Bone marrow aspirate smear.
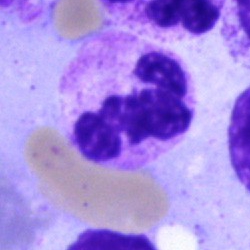

Q: What is the morphological classification of this cell?
A: It is a polymorphonuclear neutrophil.